Brightfield microscopy, 40× oil immersion · bone marrow aspirate smear
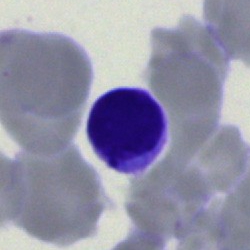

This is a lymphocyte.